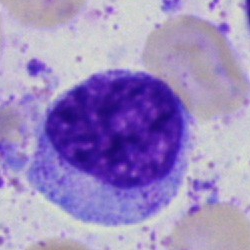

{"cell_type": "myelocyte", "lineage": "myeloid"}